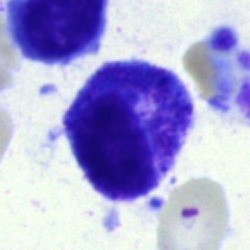

Specimen: bone marrow smear.
Classification: promyelocyte.